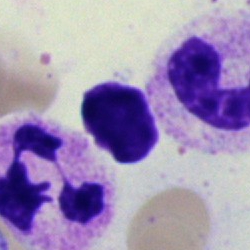

The morphological class is polymorphonuclear neutrophil.